Bone marrow aspirate smear:
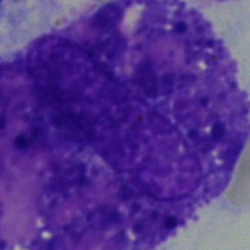

Specimen: bone marrow smear.
Cell: cell not matching the other categories.